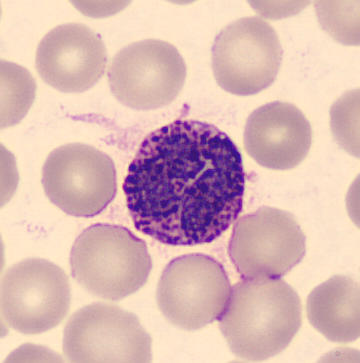
Basophil.
Acquisition: Peripheral blood film.